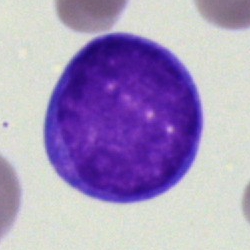Showing a blast cell.